Bone marrow aspirate smear: 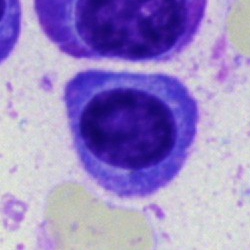

A plasmacyte.